Bone marrow smear — 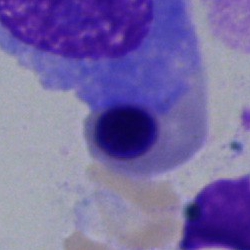 Specimen: bone marrow smear.
Cell type: nucleated red cell.
Lineage: erythroid.